Peripheral blood smear: 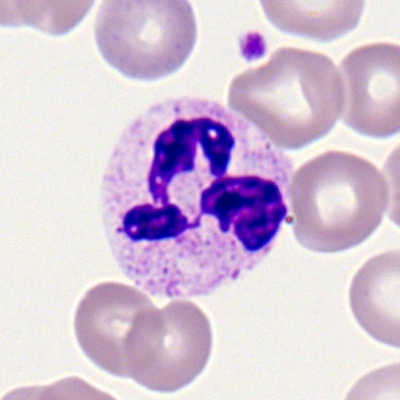Impression — segmented neutrophil.